Field centered on one cell. Bone marrow smear — 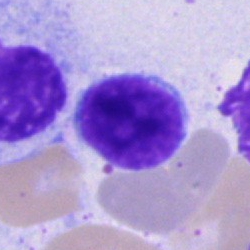
Q: Identify the cell.
A: A lymphocyte.